Bone marrow aspirate smear
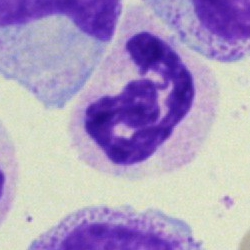
The cell type is neutrophil (segmented).